Bone marrow smear
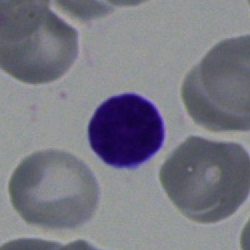

Morphological class — lymphocyte.